Bone marrow aspirate smear:
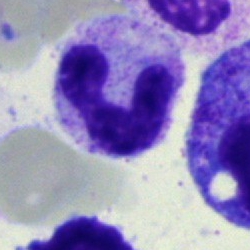
Q: What is shown here?
A: Stab cell.